Pappenheim-stained. Bone marrow aspirate smear — 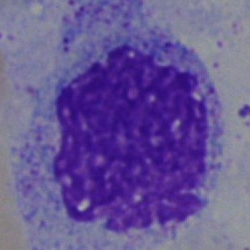 Specimen: bone marrow aspirate smear.
Classification: artefact.